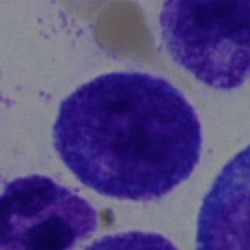

Morphology — progranulocyte.